Bone marrow smear — 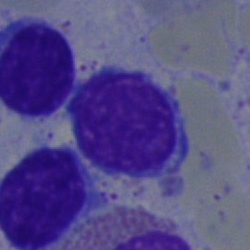
Impression — lymphocyte.